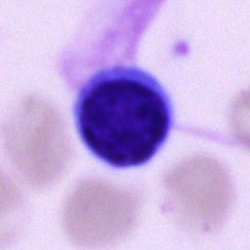A lymphocyte.